Bone marrow smear:
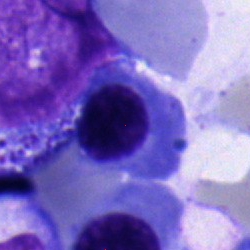
Cell type — erythroblast.